Bone marrow smear · May-Grünwald-Giemsa stain
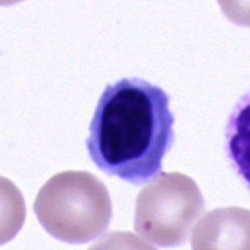
Specimen: bone marrow smear.
Cell type: normoblast.